Bone marrow smear.
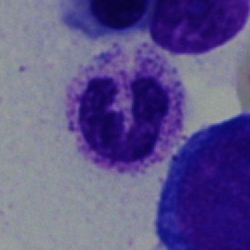

{"cell_type": "neutrophil (segmented)"}